Single-cell crop · bone marrow aspirate smear — 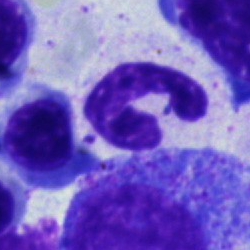 Polymorphonuclear neutrophil.